Peripheral blood film · cell of interest centered in the field — 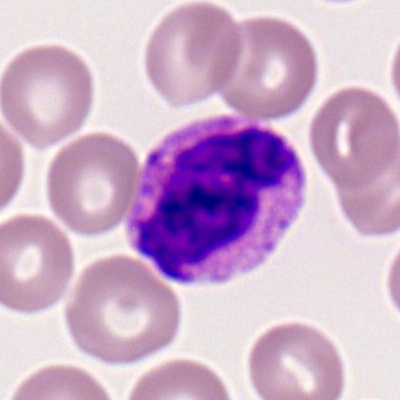Basophilic granulocyte.